Bone marrow smear. Cell of interest centered in the field. 40× oil immersion:
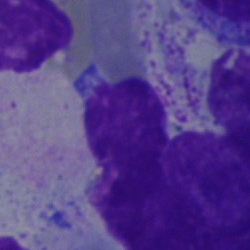
Morphology → artifact.